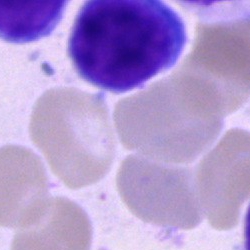Q: What cell is this?
A: A lymphocyte.